Bone marrow smear. Image size 250×250 — 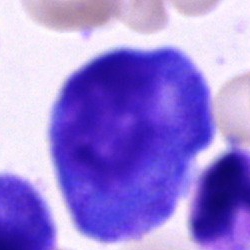Specimen: bone marrow aspirate smear.
Cell: progranulocyte.
Lineage: myeloid.